Cropped around one cell. Bone marrow aspirate smear.
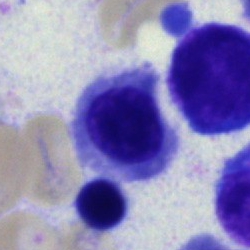 Morphology consistent with a nucleated red blood cell.